Bone marrow aspirate smear
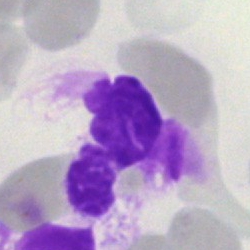
Cell at the center identified as a neutrophil (segmented).